Bone marrow aspirate smear: 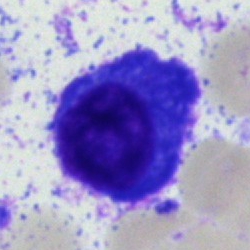Cell: plasmacyte.